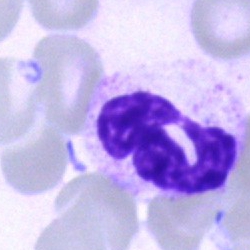

Q: What type of cell is this?
A: A segmented neutrophil.